Field centered on one cell. May-Grünwald-Giemsa stain. Bone marrow smear: 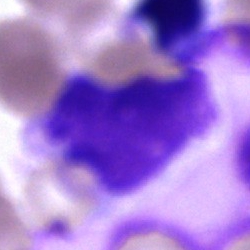 The cell shown is an artifact.